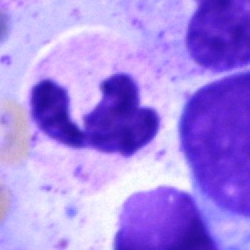

Q: What type of cell is this?
A: Polymorphonuclear neutrophil.